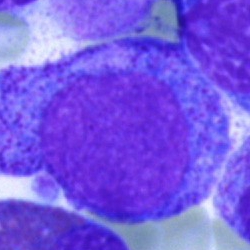

Specimen: bone marrow smear.
Morphological class: promyelocyte.
Lineage: myeloid.